Bone marrow smear. Field centered on one cell:
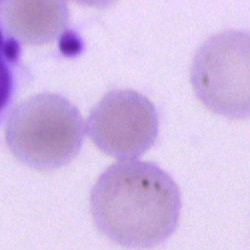The cell shown is an artefact.